Bone marrow aspirate smear.
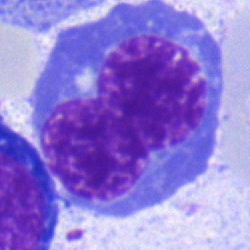

Showing a nucleated red cell.